Image size 250×250 · bone marrow aspirate smear — 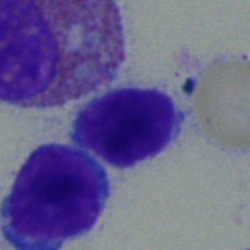

Classification = lymphocyte.